Bone marrow aspirate smear. May-Grünwald-Giemsa/Pappenheim stain — 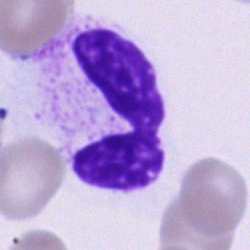
Morphology consistent with a segmented neutrophil.